Bone marrow aspirate smear: 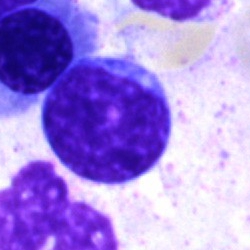

Impression → lymphocyte.